Bone marrow aspirate smear
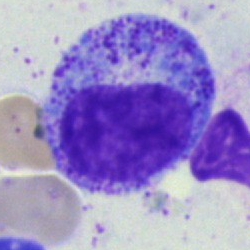
Morphology → promyelocyte.